Bone marrow smear · 250×250 · single-cell crop — 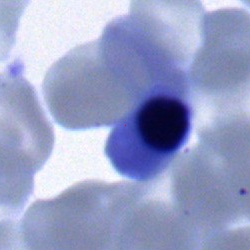 Impression — nucleated red blood cell.